100× objective, oil immersion; Romanowsky stain; peripheral blood smear — 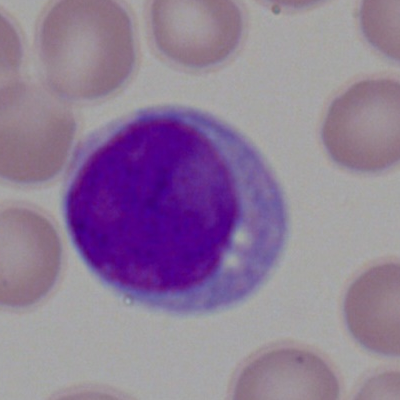

A myeloid blast.